Bone marrow smear · May-Grünwald-Giemsa stain.
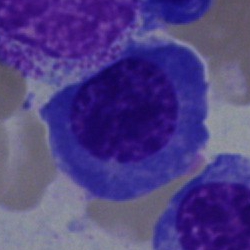
{"cell_type": "plasmacyte", "lineage": "lymphoid"}